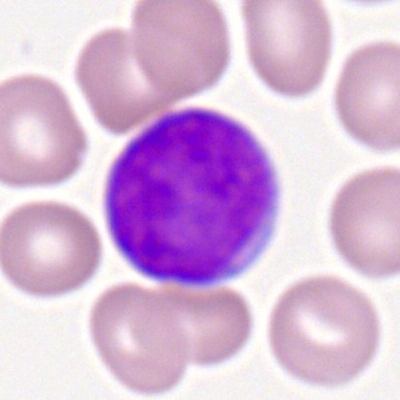

Morphology → myeloblast.